Bone marrow smear — 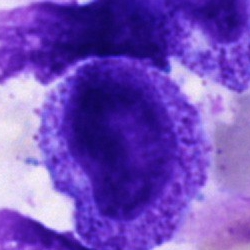
Q: What is shown here?
A: Progranulocyte.